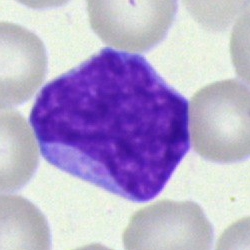Q: What is shown here?
A: It is a blast.